Bone marrow aspirate smear: 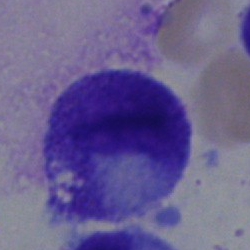
Cell — progranulocyte.